Image size 250×250. Bone marrow aspirate smear:
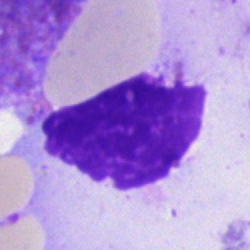 Q: What is shown here?
A: This is an artefact.